May-Grünwald-Giemsa/Pappenheim stain · bone marrow smear: 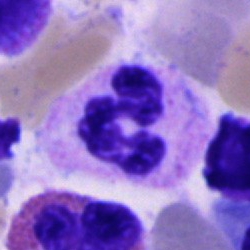
The morphological class is segmented neutrophil.